Cell of interest centered in the field · bone marrow aspirate smear · 40× oil immersion — 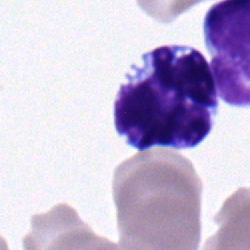
Classification — lymphocyte.